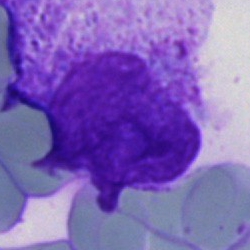{"cell_type": "artefact"}